Bone marrow aspirate smear.
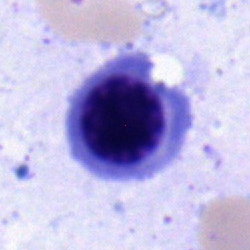Morphology consistent with an erythroblast.